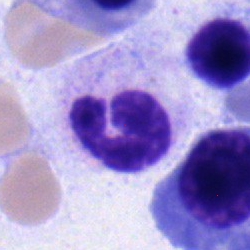Bone marrow smear showing a polymorphonuclear neutrophil.